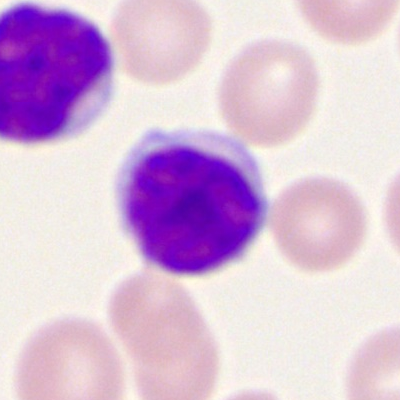
The cell is typical lymphocyte.